Bone marrow aspirate smear:
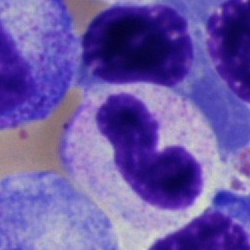Showing a neutrophil (band).